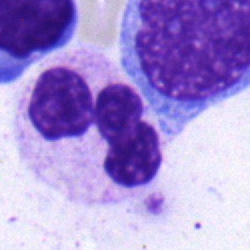Specimen: bone marrow aspirate smear.
Cell: segmented neutrophil.